Bone marrow smear: 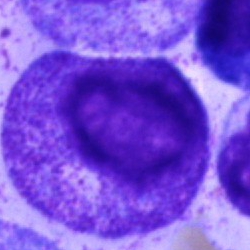Cell type = promyelocyte.